Bone marrow smear. 40× objective, oil immersion: 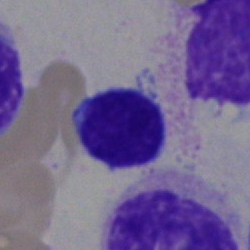 Specimen: bone marrow aspirate smear.
Morphological class: lymphocyte.
Lineage: lymphoid.